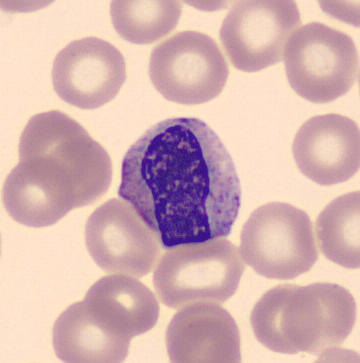

Q: What is the morphological classification of this cell?
A: Metamyelocyte.